Pappenheim-stained. Brightfield, 40× oil-immersion objective. Bone marrow aspirate smear
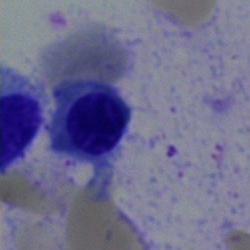
Q: Which cell type is shown here?
A: It is a nucleated red cell.